40× oil immersion. Cell of interest centered in the field. Bone marrow aspirate smear.
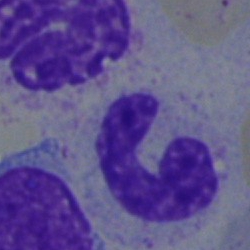
Morphology — neutrophil (band).